Bone marrow aspirate smear
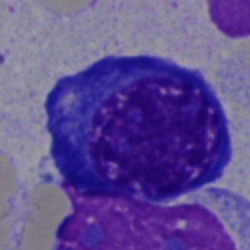
Q: Identify the cell.
A: Erythroblast.